Bone marrow aspirate smear. Cropped around one cell
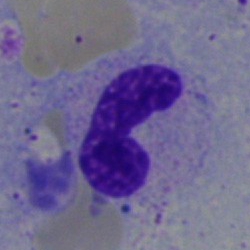

Classification — band neutrophil.